Bone marrow aspirate smear: 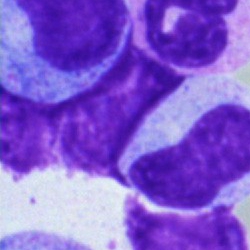

This is a metamyelocyte.